Bone marrow aspirate smear
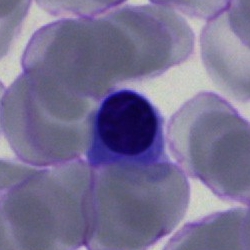

The cell type is nucleated red blood cell.